Peripheral blood smear.
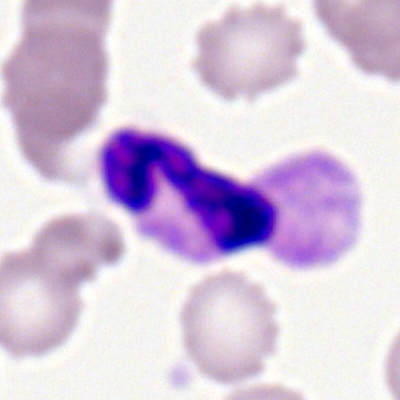

Q: Which cell type is shown here?
A: It is a polymorphonuclear neutrophil.